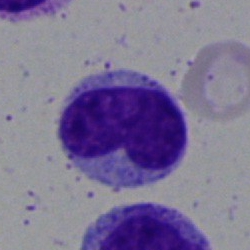
{"cell_type": "metamyelocyte"}